Bone marrow smear
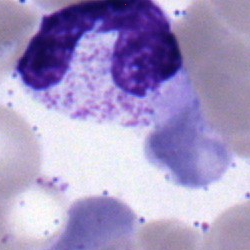Showing a segmented neutrophil.